Bone marrow smear — 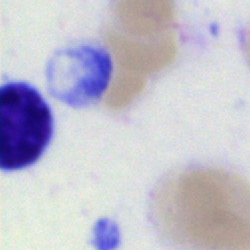 Q: What is shown here?
A: Myelocyte.